Bone marrow aspirate smear: 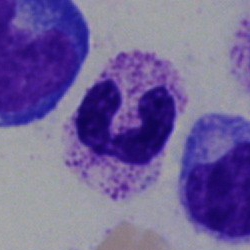

Q: What is the morphological classification of this cell?
A: A segmented neutrophil.